Peripheral blood smear:
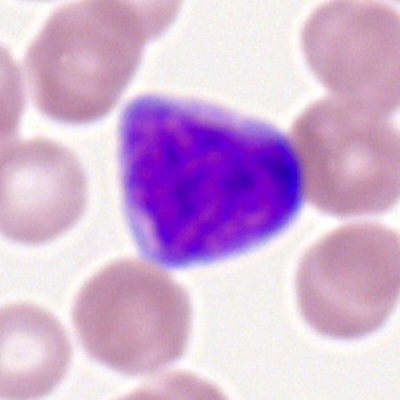Q: What cell is this?
A: Myeloid blast.